Bone marrow aspirate smear: 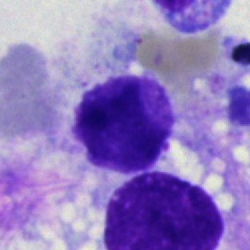
This is an artefact.